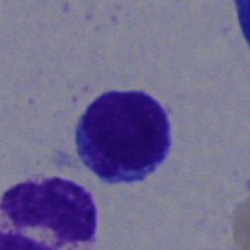Q: Identify the cell.
A: A lymphocyte.